MGG-stained · bone marrow smear · 40× objective, oil immersion:
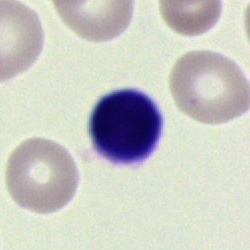This is a lymphocyte.